Bone marrow smear.
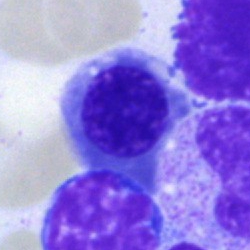 The cell shown is a normoblast.